Bone marrow aspirate smear: 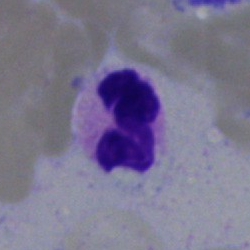 The morphological class is segmented neutrophil.